40× objective, oil immersion. Bone marrow aspirate smear
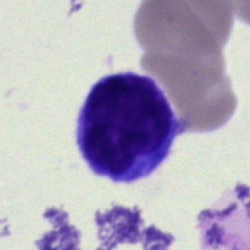This is a lymphocyte.